Bone marrow smear — 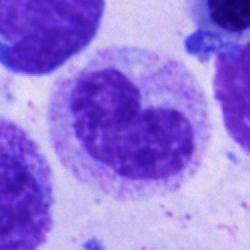This is a metamyelocyte.